Brightfield microscopy, 40× oil immersion. Bone marrow smear. 250 by 250 pixels — 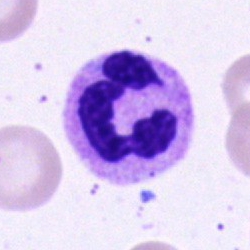 Q: Which cell type is shown here?
A: A polymorphonuclear neutrophil.